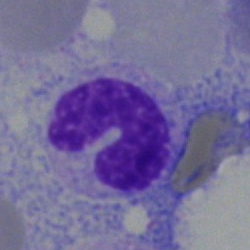
Morphology → neutrophil (band).